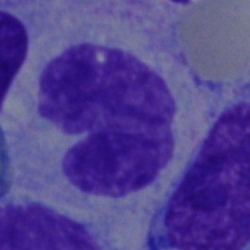 The morphological class is band neutrophil.